Bone marrow smear:
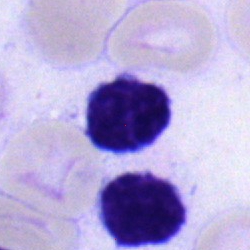 The cell type is lymphocyte.